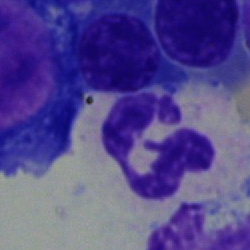

Q: What is shown here?
A: This is a polymorphonuclear neutrophil.